Bone marrow smear
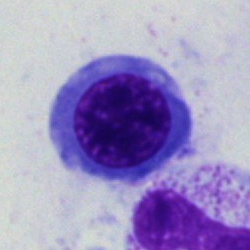Cell — nucleated red cell.